Bone marrow smear — 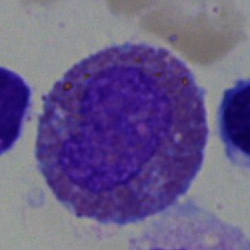Cell: eosinophilic granulocyte.